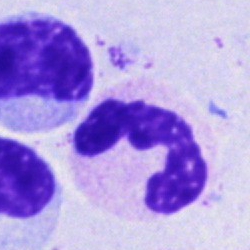The classification is polymorphonuclear neutrophil.